Bone marrow smear. 250×250. Single-cell crop — 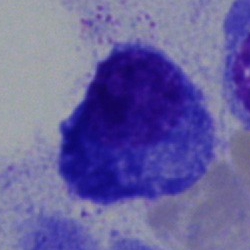 Q: What is the morphological classification of this cell?
A: A plasma cell.